Bone marrow aspirate smear.
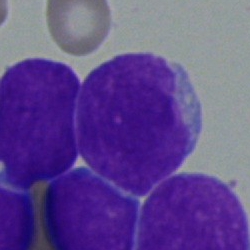Specimen: bone marrow smear.
Cell type: blast.